Bone marrow aspirate smear:
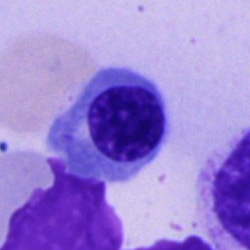

Cell — normoblast.